Peripheral blood smear — 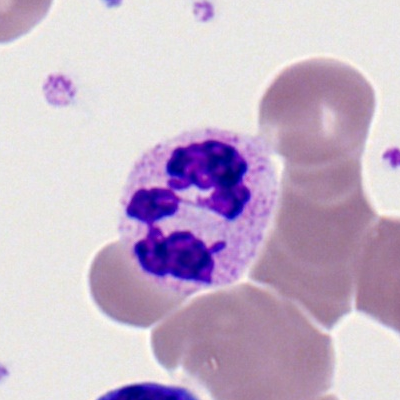 Morphology consistent with a neutrophil (segmented).